250×250; bone marrow smear
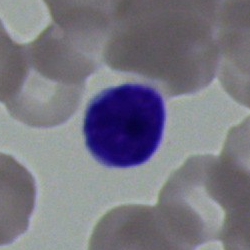 Impression — lymphocyte.